40× objective, oil immersion. Bone marrow smear — 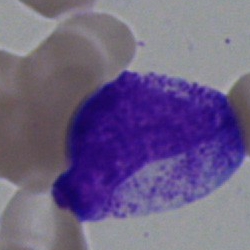 Q: What is the morphological classification of this cell?
A: Myelocyte.